Bone marrow smear. 250×250 px.
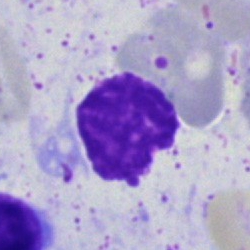 The morphological class is artefact.